Pappenheim-stained. Bone marrow aspirate smear:
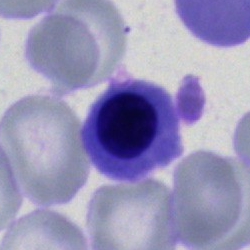Cell type — nucleated red blood cell.